Bone marrow aspirate smear: 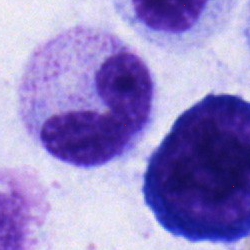 Specimen: bone marrow smear.
Morphological class: metamyelocyte.
Lineage: myeloid.